Peripheral blood film. 100× oil immersion.
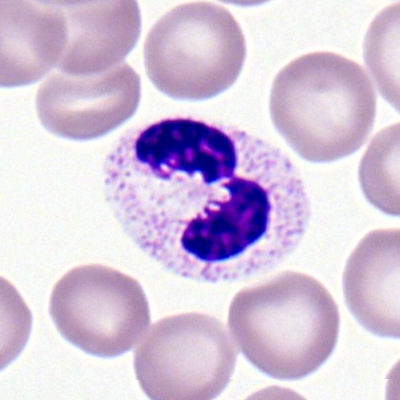
Cell at the center identified as a segmented neutrophil.